Bone marrow smear. Brightfield microscopy, 40× oil immersion:
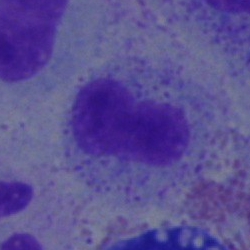 Cell — metamyelocyte.